MGG-stained. Bone marrow smear — 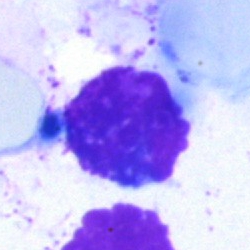 Cell at the center identified as an artifact.